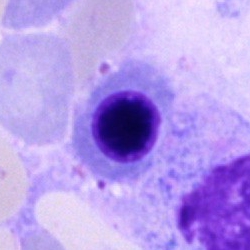

Cell: normoblast.